Bone marrow smear
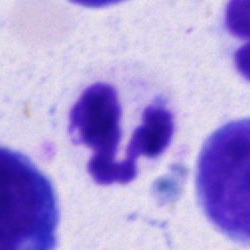Specimen: bone marrow smear.
Morphological class: neutrophil (segmented).
Lineage: myeloid.